Bone marrow aspirate smear · Pappenheim-stained:
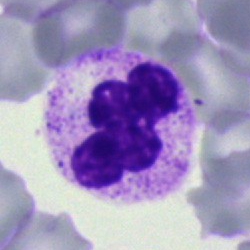
{"cell_type": "polymorphonuclear neutrophil", "lineage": "myeloid"}